Bone marrow smear; brightfield microscopy, 40× oil immersion.
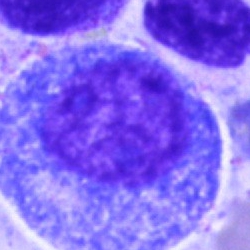The cell shown is a progranulocyte.